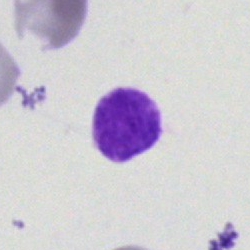
Morphological class = artifact.